Bone marrow aspirate smear: 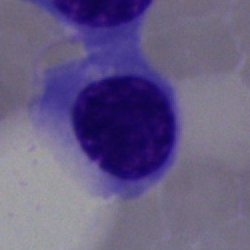The cell type is erythroblast.